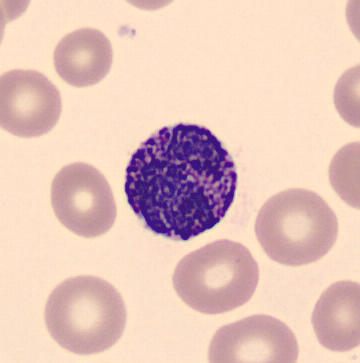

Specimen: peripheral blood film.
Cell type: basophilic granulocyte.
Lineage: myeloid.